May-Grünwald-Giemsa/Pappenheim stain. Brightfield, 40× oil-immersion objective. Bone marrow smear:
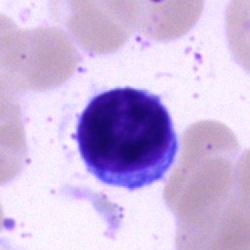

Morphology — lymphocyte.